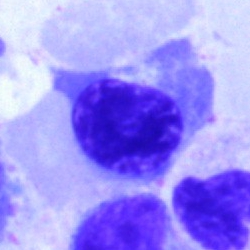

This is a nucleated red blood cell.